Bone marrow aspirate smear. Brightfield, 40× oil-immersion objective
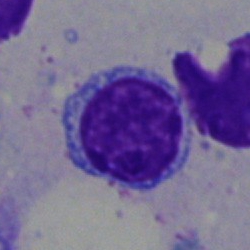 This is a lymphocyte.